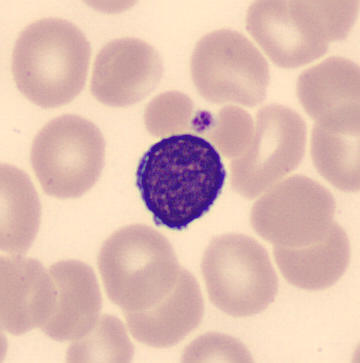 Image: Peripheral blood film; May Grünwald-Giemsa stain.

Morphological class — lymphocyte.